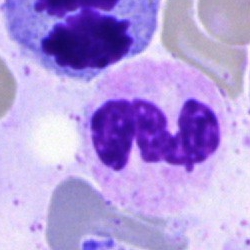

Cell = neutrophil (segmented).